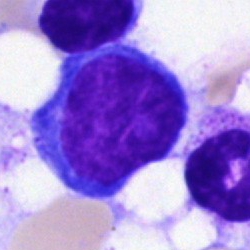

Impression → blast cell.